Bone marrow aspirate smear · May-Grünwald-Giemsa/Pappenheim stain:
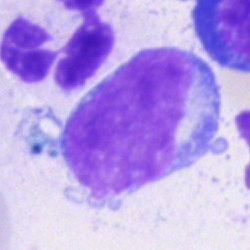

Classification — blast.